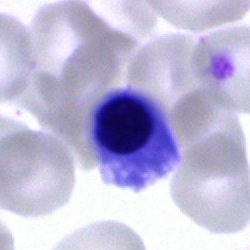A nucleated red cell on a bone marrow smear.